Bone marrow aspirate smear — 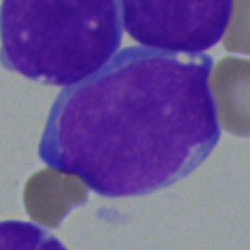 Morphological class: blast.